Bone marrow smear: 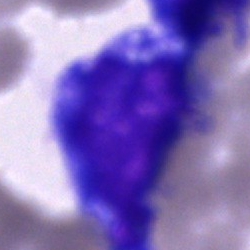Classification — blast cell.